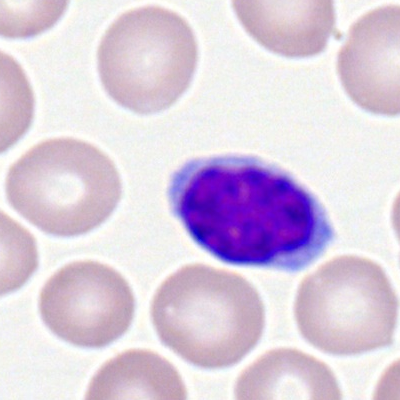
Showing a typical lymphocyte.